Image size 360×363; peripheral blood smear: 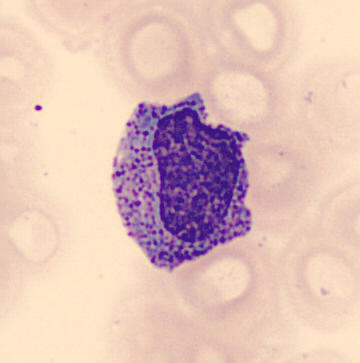
Specimen: peripheral blood film.
Morphological class: myelocyte.
Lineage: myeloid.